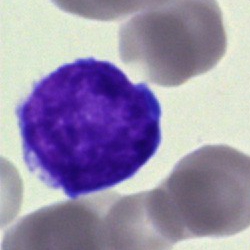A blast cell.